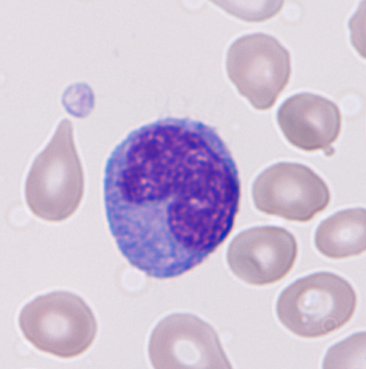 Morphology → monocyte. Acquisition: Cell of interest centered in the field. Peripheral blood film.